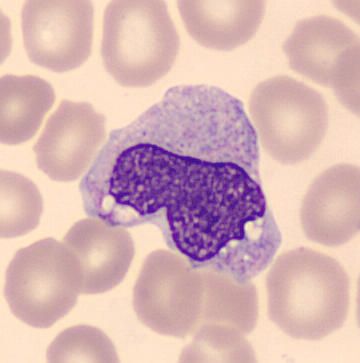
Q: What is the morphological classification of this cell?
A: It is a monocyte. 360×363. Peripheral blood smear.